250 by 250 pixels. 40× objective, oil immersion. Bone marrow smear.
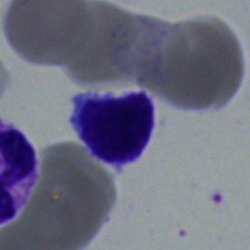
Specimen: bone marrow aspirate smear.
Cell: lymphocyte.
Lineage: lymphoid.